Bone marrow smear · 250 by 250 pixels.
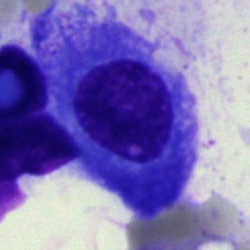 {"cell_type": "plasmacyte", "lineage": "lymphoid"}